Bone marrow smear — 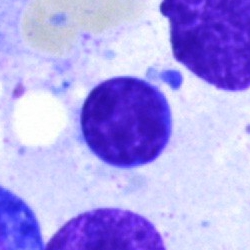Morphology — lymphocyte.